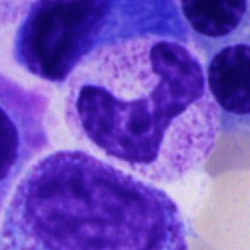 Specimen: bone marrow smear.
Cell: band neutrophil.